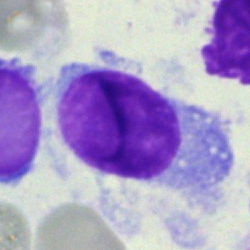

Q: Which cell type is shown here?
A: It is a hairy cell.